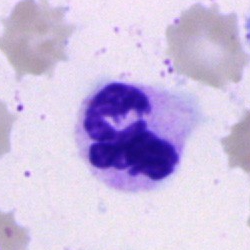

Q: What is the morphological classification of this cell?
A: Segmented neutrophil.